Bone marrow smear; MGG-stained: 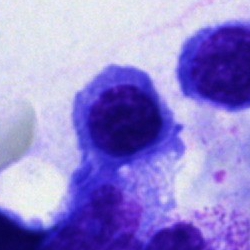

A nucleated red blood cell.